May-Grünwald-Giemsa stain · bone marrow smear · single-cell crop:
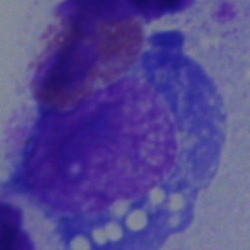Cell at the center identified as a promyelocyte.